Cell of interest centered in the field; bone marrow aspirate smear — 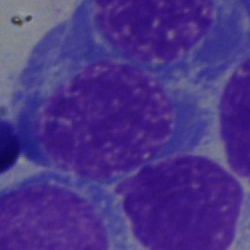 This is an erythroblast.